Bone marrow smear · brightfield, 40× oil-immersion objective · 250×250 px
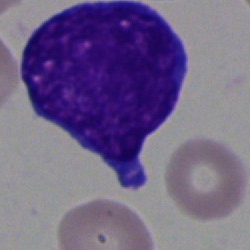Q: Which cell type is shown here?
A: Blast cell.